Bone marrow aspirate smear · 250×250
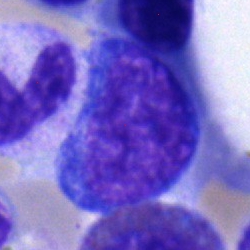Morphology consistent with a pronormoblast.